Bone marrow aspirate smear:
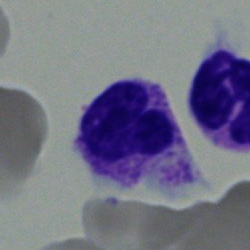
A polymorphonuclear neutrophil.